M8 digital microscope (Precipoint), 100× oil immersion · peripheral blood film:
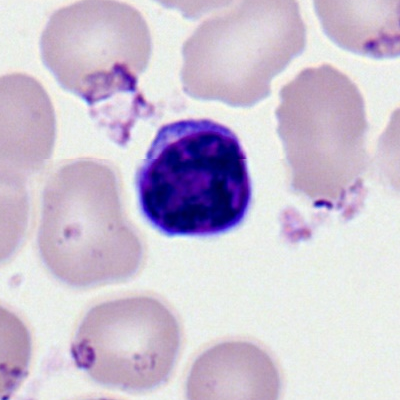Q: What is the morphological classification of this cell?
A: A lymphocyte.